Bone marrow aspirate smear: 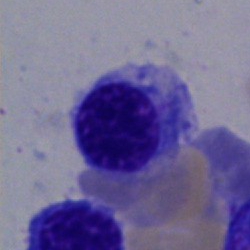
This is a normoblast.